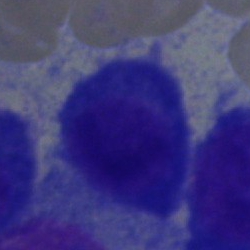A plasmacyte.